Bone marrow aspirate smear:
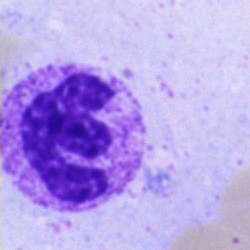

Cell type — segmented neutrophil.